Single-cell crop; bone marrow smear; May-Grünwald-Giemsa stain: 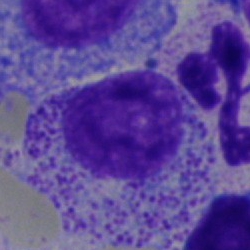
This is a promyelocyte.